Bone marrow smear: 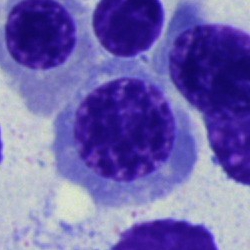 The cell is nucleated red blood cell.